Bone marrow smear:
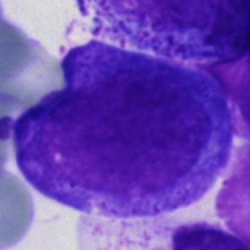
Showing a blast.